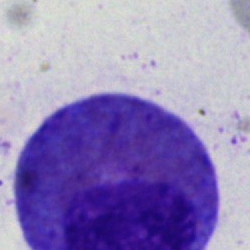

Bone marrow smear showing an eosinophilic granulocyte.